Bone marrow aspirate smear
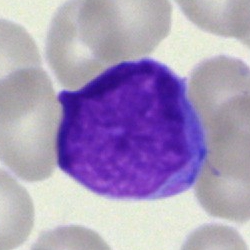 Cell type — blast.